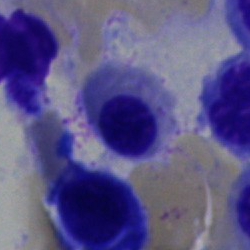

Morphology consistent with a nucleated red cell.